Peripheral blood film. Brightfield, 100× oil-immersion objective. Romanowsky-stained:
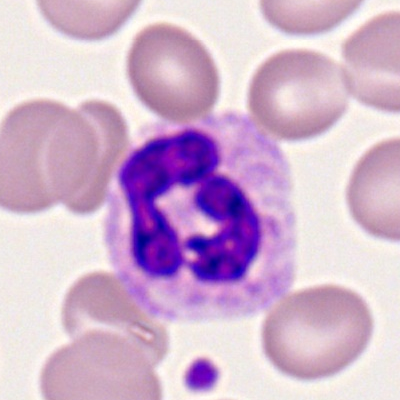 Q: Identify the cell.
A: This is a segmented neutrophil.